Bone marrow smear:
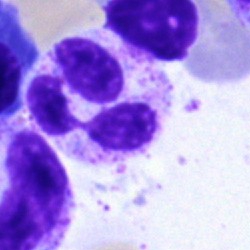 Classification: segmented neutrophil.